Bone marrow smear — 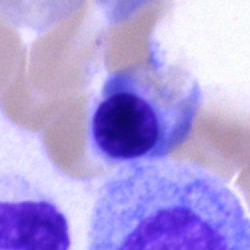
Showing an erythroblast.